250×250 px. Single-cell crop. Bone marrow aspirate smear:
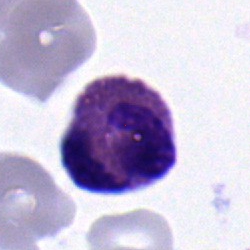
Q: What is the morphological classification of this cell?
A: Eosinophil.